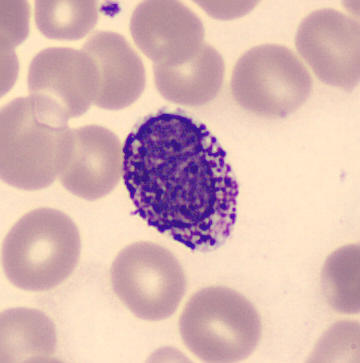
Peripheral blood smear; 360 by 363 pixels.

A basophil.